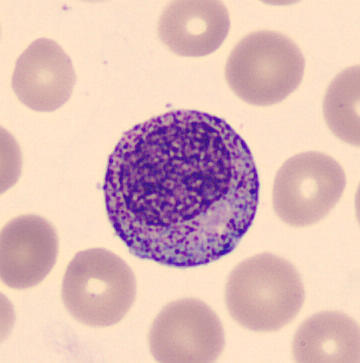 Peripheral blood film.

Cell = promyelocyte.